Bone marrow aspirate smear:
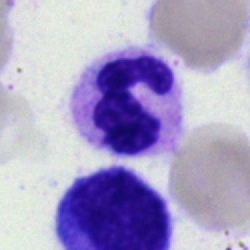 Specimen: bone marrow smear.
Cell type: segmented neutrophil.
Lineage: myeloid.